Bone marrow aspirate smear
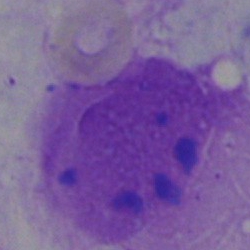
Artefact.